Bone marrow smear · 250×250 · Pappenheim-stained.
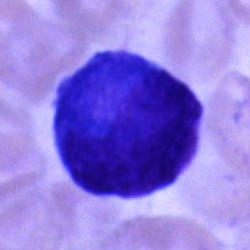Morphology consistent with a blast cell.